Cell of interest centered in the field · bone marrow aspirate smear:
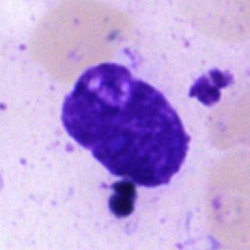
Cell type = artifact.